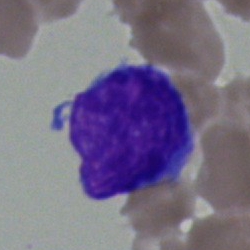
This is a blast.